250×250 · bone marrow smear: 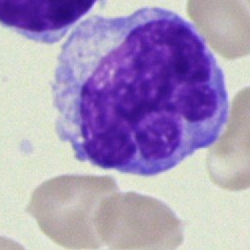

Monocyte.